Bone marrow aspirate smear · brightfield, 40× oil-immersion objective · image size 250×250: 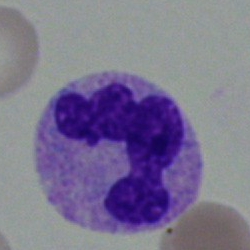

Specimen: bone marrow smear.
Cell type: segmented neutrophil.
Lineage: myeloid.